Peripheral blood film.
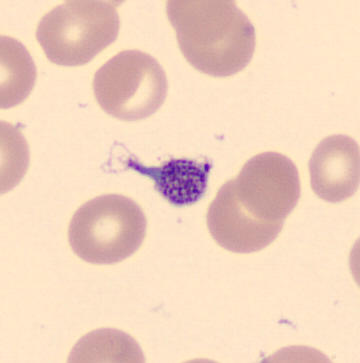
Classification = thrombocyte.